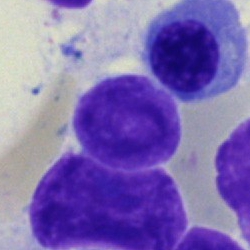

A lymphocyte.